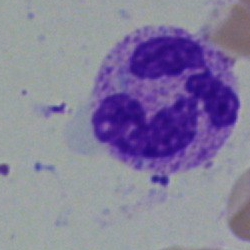 Morphology consistent with a segmented neutrophil.